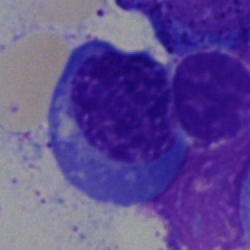

Q: What is the morphological classification of this cell?
A: This is an erythroblast.